Bone marrow smear: 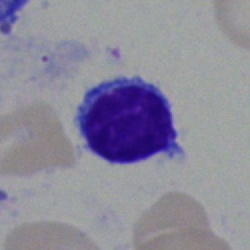Specimen: bone marrow aspirate smear.
Morphological class: lymphocyte.
Lineage: lymphoid.